Image size 250×250. Bone marrow aspirate smear. MGG-stained.
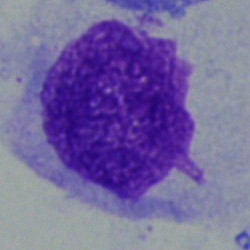

Morphology consistent with a blast.